Bone marrow aspirate smear: 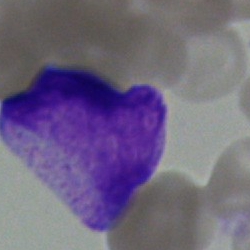 A blast cell.